400 by 400 pixels. Peripheral blood film.
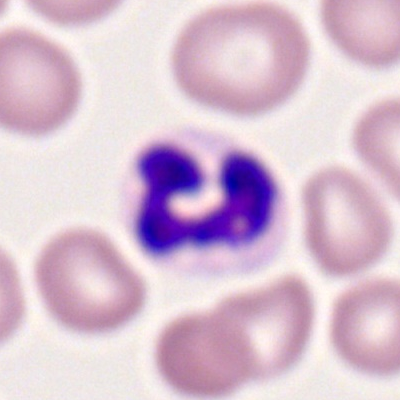 The cell is neutrophil (segmented).